250 by 250 pixels. Bone marrow smear — 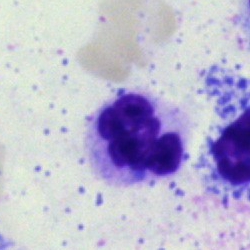
Morphology consistent with a neutrophil (segmented).